Bone marrow aspirate smear — 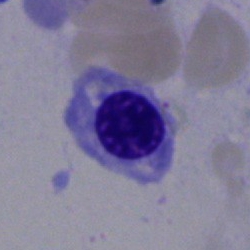Specimen: bone marrow aspirate smear.
Classification: normoblast.
Lineage: erythroid.